40× oil immersion; bone marrow aspirate smear.
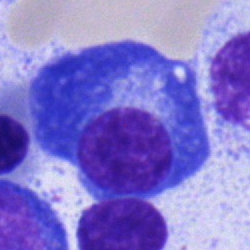 Q: Identify the cell.
A: A plasmacyte.